Bone marrow smear; 250×250; MGG-stained: 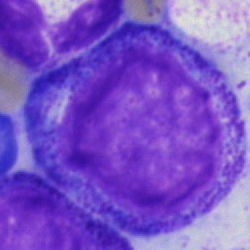

Specimen: bone marrow smear.
Classification: progranulocyte.